Bone marrow smear — 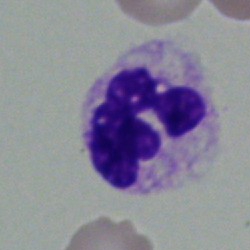 The cell is segmented neutrophil.